Image size 250×250; bone marrow aspirate smear.
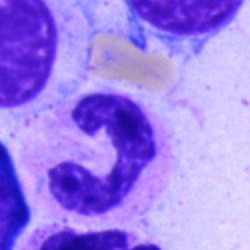Morphology consistent with a segmented neutrophil.